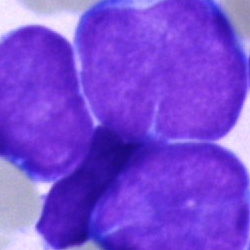

Morphological class: blast.